Bone marrow smear
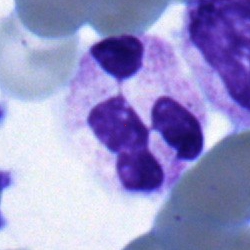
Q: What is shown here?
A: This is a segmented neutrophil.